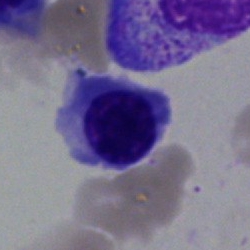

The cell shown is an erythroblast.